Bone marrow smear: 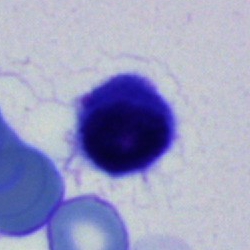
Cell at the center identified as a lymphocyte.